Brightfield microscopy, 40× oil immersion · bone marrow aspirate smear: 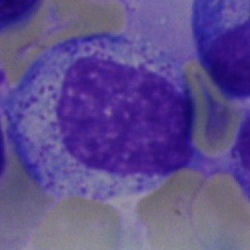Q: What is the morphological classification of this cell?
A: This is a myelocyte.